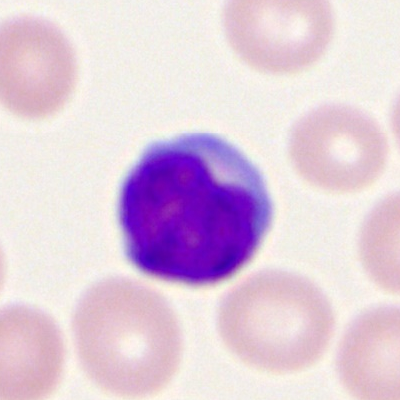Specimen: peripheral blood smear.
Morphological class: lymphocyte.